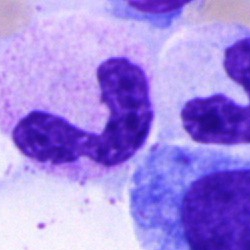Q: What cell is this?
A: A polymorphonuclear neutrophil.